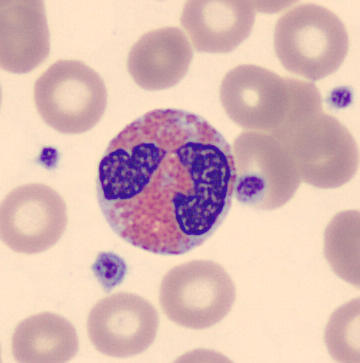 Acquisition: Peripheral blood smear.
Morphology → eosinophil.